Brightfield microscopy, 40× oil immersion. Bone marrow smear: 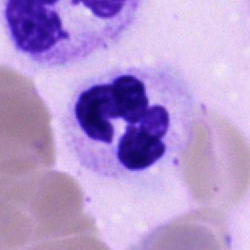

Classification = neutrophil (segmented).